Bone marrow smear. MGG-stained
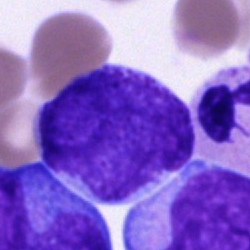 Classification — blast cell.